MGG-stained; image size 250×250; bone marrow smear
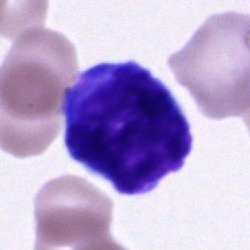

Impression → blast.